Bone marrow smear: 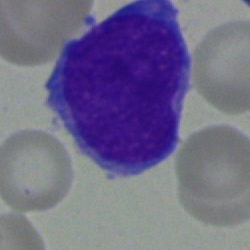Specimen: bone marrow smear.
Classification: blast.